Bone marrow aspirate smear — 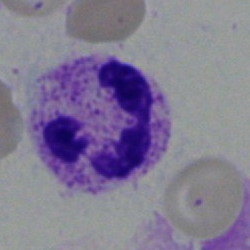 The cell shown is a neutrophil (segmented).